Bone marrow smear · 250×250 px
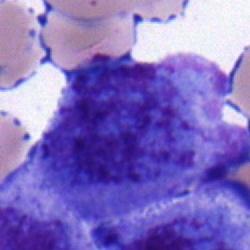Morphology consistent with a blast.